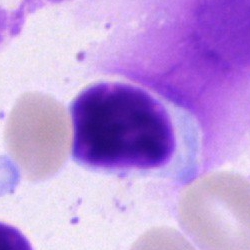The cell shown is a lymphocyte.